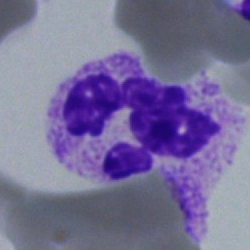
Cell at the center identified as a neutrophil (segmented).